Bone marrow aspirate smear.
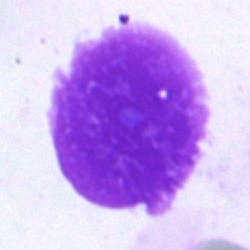An artifact.